Bone marrow aspirate smear.
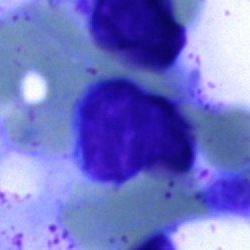
The cell is artefact.